Bone marrow aspirate smear: 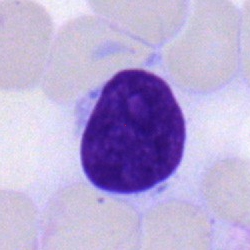

Showing a lymphocyte.